Bone marrow smear
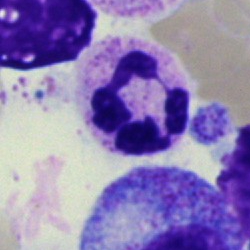

Classification = segmented neutrophil.